Bone marrow aspirate smear: 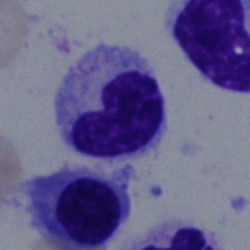

Cell = metamyelocyte.